Bone marrow aspirate smear: 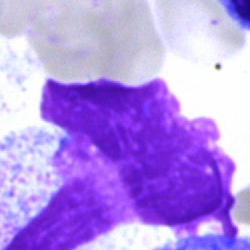
The cell shown is an artifact.